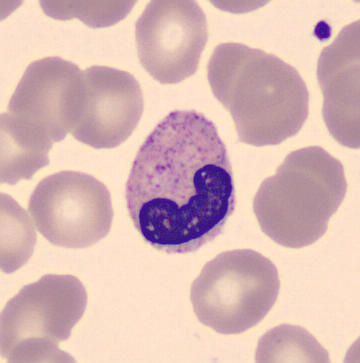

A neutrophil (band).

Imaged on a CellaVision DM96 analyser. Peripheral blood smear.